Bone marrow smear. Pappenheim-stained. 40× oil immersion:
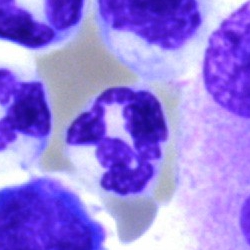Impression — segmented neutrophil.